Cell of interest centered in the field. Brightfield microscopy, 40× oil immersion. Bone marrow smear — 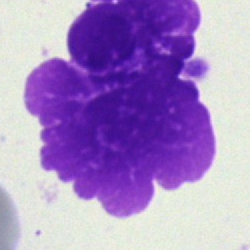
Q: What is shown here?
A: An artefact.